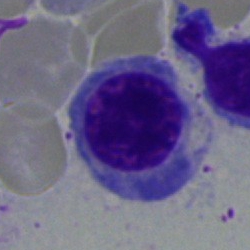

Classification — erythroblast.